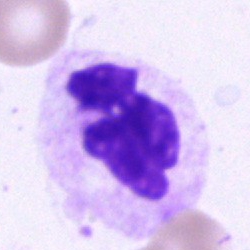 The cell shown is a segmented neutrophil.